Bone marrow aspirate smear:
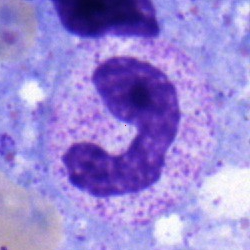

Impression → neutrophil (band).